Bone marrow smear · May-Grünwald-Giemsa/Pappenheim stain.
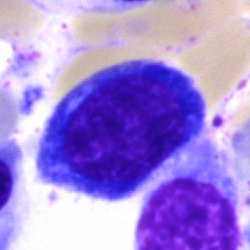

Showing a normoblast.